Bone marrow smear.
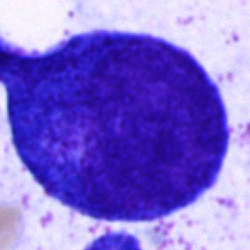

Classification: progranulocyte.